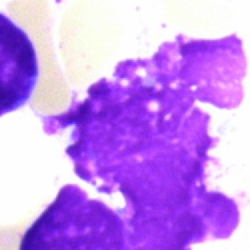 Cell — artifact.